Bone marrow aspirate smear. 250 by 250 pixels
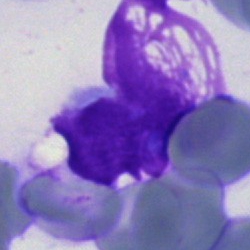

This is an artefact.